Peripheral blood film — 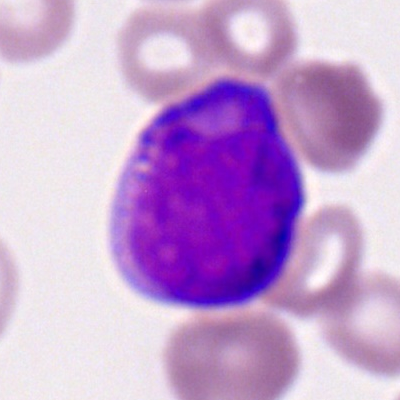

The cell is myeloblast.